Bone marrow aspirate smear: 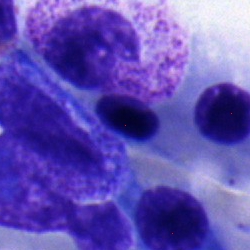
Showing a nucleated red cell.